Bone marrow aspirate smear.
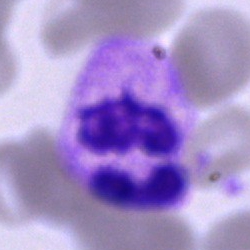
This is a segmented neutrophil.